Bone marrow aspirate smear — 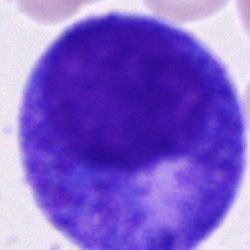The cell type is promyelocyte.